250 by 250 pixels. Bone marrow smear — 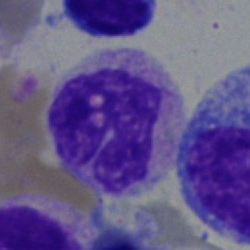Showing a band-form neutrophil.